Bone marrow aspirate smear: 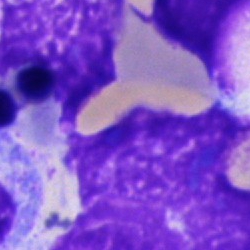Impression — artefact.